MGG-stained · bone marrow aspirate smear.
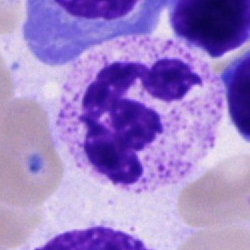 The cell shown is a neutrophil (segmented).